Bone marrow smear:
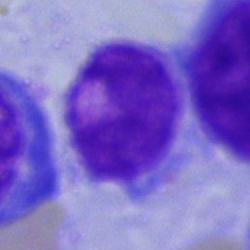

Cell at the center identified as an artefact.